Peripheral blood film
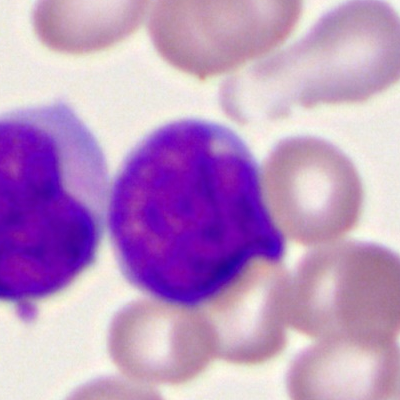Classification = myeloblast.